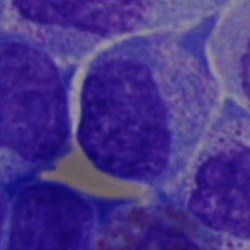 Morphology — blast cell.